Bone marrow aspirate smear
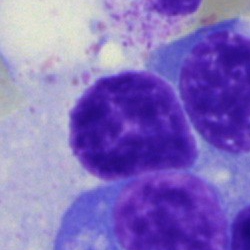
Impression — artefact.